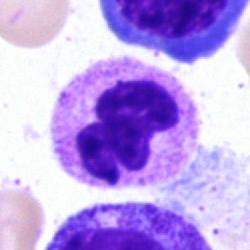

Q: What type of cell is this?
A: It is a neutrophil (segmented).